Romanowsky stain · field centered on one cell · peripheral blood film — 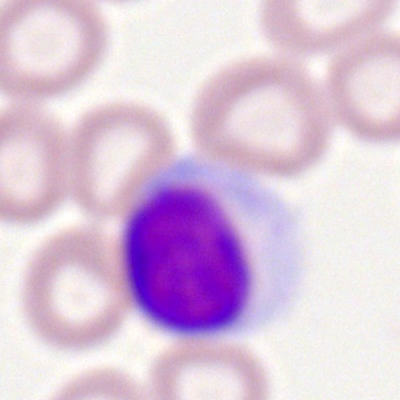{"cell_type": "typical lymphocyte", "lineage": "lymphoid"}